Bone marrow smear — 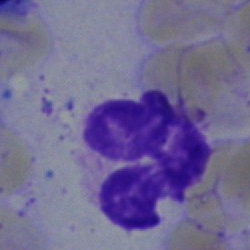 Q: What type of cell is this?
A: It is a neutrophil (segmented).